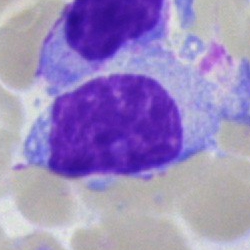
Cell at the center identified as a blast.